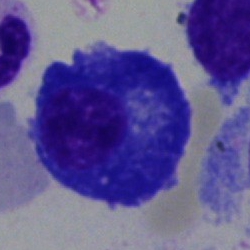 Cell: plasmacyte.